Brightfield, 40× oil-immersion objective. Bone marrow aspirate smear — 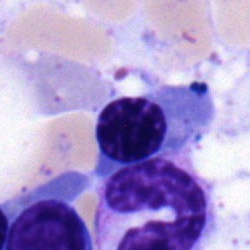
Nucleated red blood cell.